Bone marrow aspirate smear: 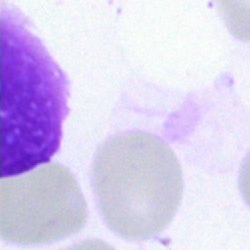
Classification = artefact.